Bone marrow aspirate smear. Single-cell crop. MGG-stained: 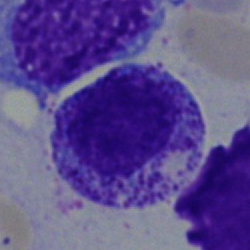

Morphology consistent with a myelocyte.